Peripheral blood film: 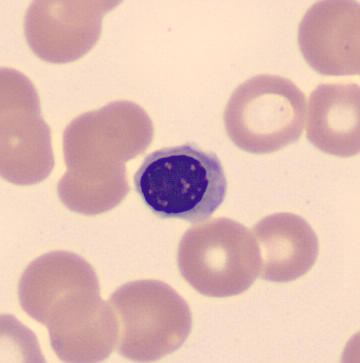 Classification: nucleated red cell.